Bone marrow aspirate smear. May-Grünwald-Giemsa stain: 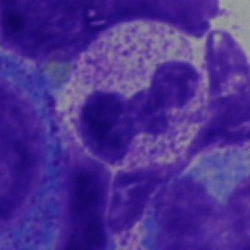Morphology — segmented neutrophil.